Bone marrow aspirate smear. 250 by 250 pixels.
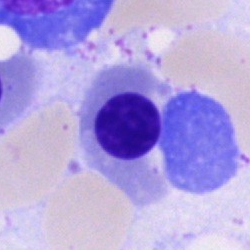
Classification — nucleated red blood cell.